Bone marrow smear; 250 by 250 pixels.
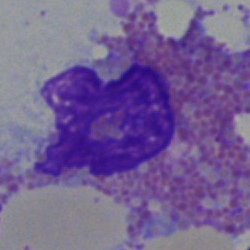The cell shown is an eosinophilic granulocyte.